Bone marrow smear
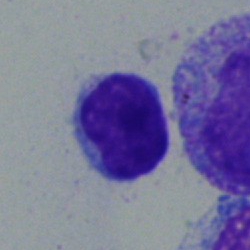
The morphological class is lymphocyte.